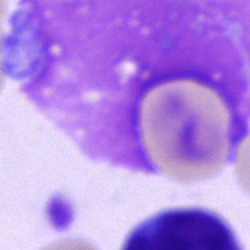Specimen: bone marrow smear.
Cell: artifact.